Bone marrow aspirate smear
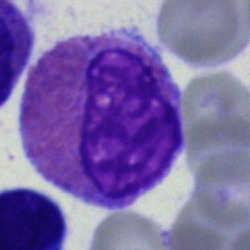Q: What cell is this?
A: An eosinophilic granulocyte.